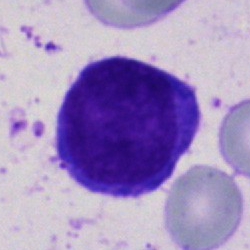
{"cell_type": "blast cell"}